Bone marrow smear. Pappenheim-stained.
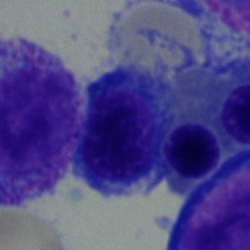

Q: What cell is this?
A: An erythroblast.